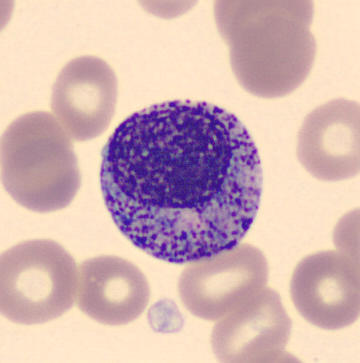
Peripheral blood film, cell at the center — progranulocyte.